Brightfield, 40× oil-immersion objective. Field centered on one cell. Bone marrow aspirate smear — 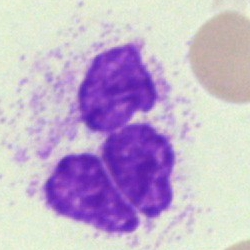 Specimen: bone marrow aspirate smear.
Classification: polymorphonuclear neutrophil.
Lineage: myeloid.